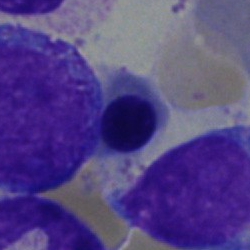 Q: What cell is this?
A: A nucleated red blood cell.